250 by 250 pixels · cropped around one cell · bone marrow smear: 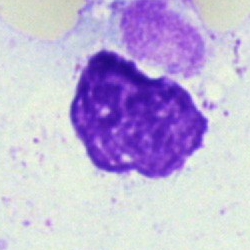

The cell shown is an artifact.